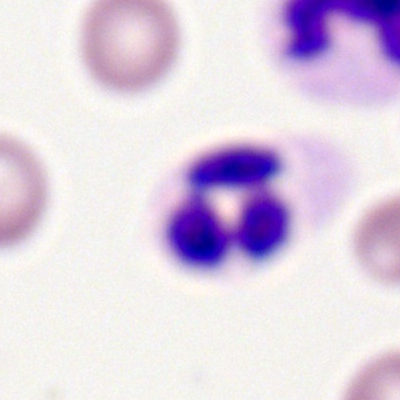

Cell at the center identified as a segmented neutrophil.